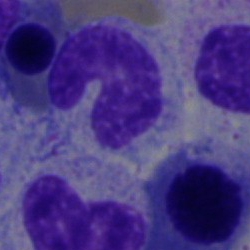Morphology consistent with a neutrophil (band).